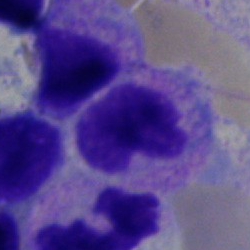

A neutrophil (segmented).